Bone marrow aspirate smear:
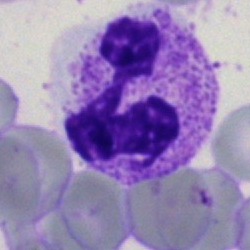 {"cell_type": "neutrophil (segmented)", "lineage": "myeloid"}